Bone marrow smear:
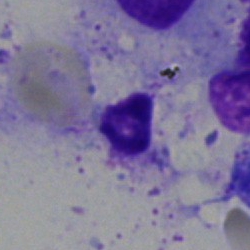 Morphology consistent with an artifact.